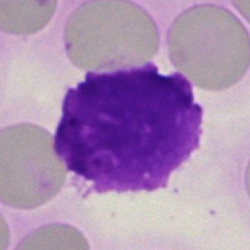
Q: What is shown here?
A: It is an artifact.